Bone marrow aspirate smear:
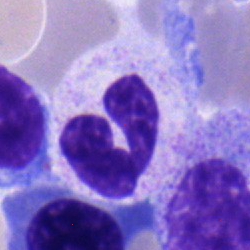
A polymorphonuclear neutrophil.